Image size 250×250; bone marrow aspirate smear; Pappenheim-stained.
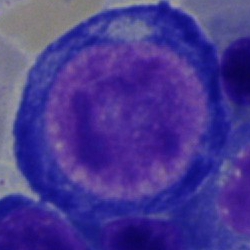 Specimen: bone marrow aspirate smear.
Classification: proerythroblast.